Bone marrow aspirate smear: 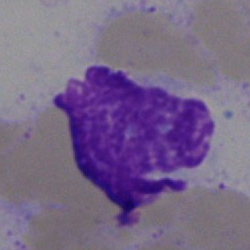

Specimen: bone marrow smear.
Cell type: artefact.